Bone marrow smear:
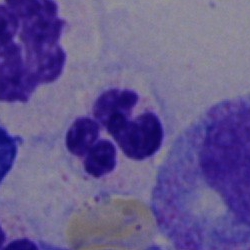
Morphological class: polymorphonuclear neutrophil.